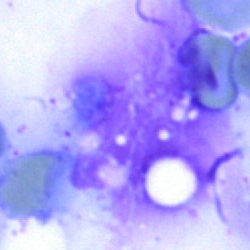Morphological class = artefact.